Bone marrow aspirate smear · MGG-stained · brightfield, 40× oil-immersion objective.
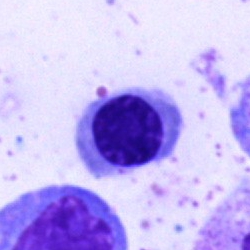Showing a normoblast.